Bone marrow aspirate smear. May-Grünwald-Giemsa stain. 40× oil immersion:
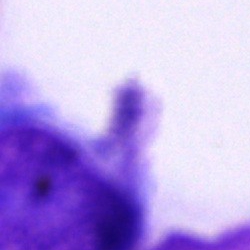

Showing an artifact.